40× objective, oil immersion. Bone marrow smear: 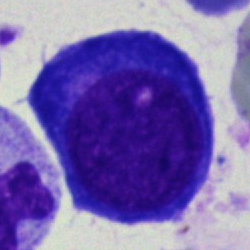
Specimen: bone marrow aspirate smear.
Cell type: proerythroblast.
Lineage: erythroid.